Bone marrow aspirate smear: 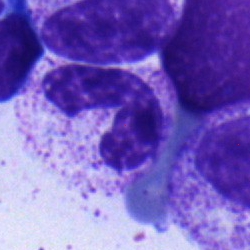 A neutrophil (band).